Cell of interest centered in the field; May-Grünwald-Giemsa/Pappenheim stain; bone marrow aspirate smear: 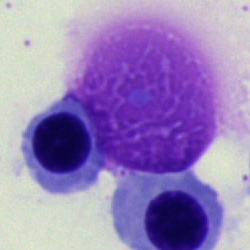Morphological class = artefact.